250×250 px. Bone marrow smear — 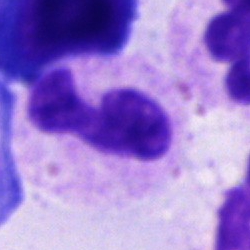

Cell = neutrophil (segmented).